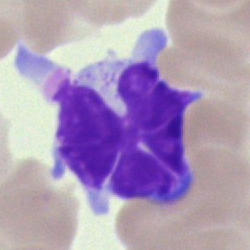

This is a lymphocyte.